Bone marrow aspirate smear — 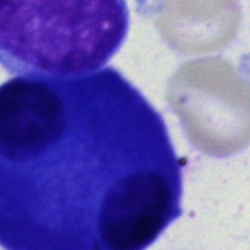Showing a plasmacyte.